Bone marrow aspirate smear. Single-cell crop: 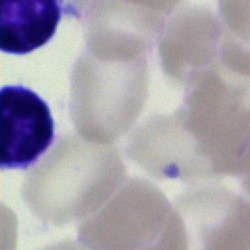
Cell = lymphocyte.